Bone marrow smear; 40× oil immersion; image size 250×250 — 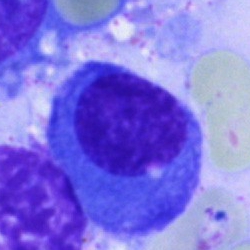

A plasmacyte.